Bone marrow aspirate smear; 40× objective, oil immersion; May-Grünwald-Giemsa stain — 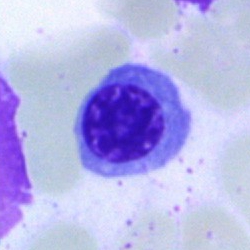

Cell type — normoblast.